Image size 250×250; bone marrow aspirate smear; field centered on one cell: 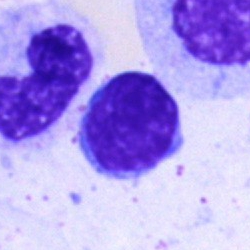
Cell at the center identified as a lymphocyte.